Bone marrow aspirate smear.
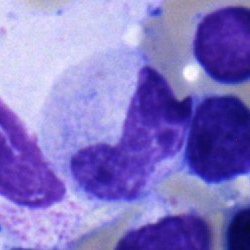
Specimen: bone marrow aspirate smear.
Cell type: band neutrophil.
Lineage: myeloid.